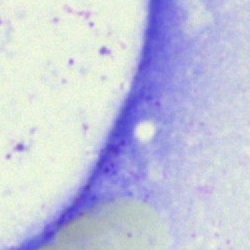
Q: What is shown here?
A: Artifact.